Bone marrow aspirate smear. Pappenheim-stained. Brightfield microscopy, 40× oil immersion: 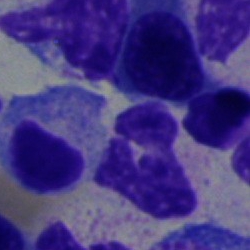
Cell at the center identified as a polymorphonuclear neutrophil.